Bone marrow smear; single-cell crop:
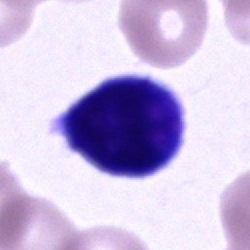 Classification = blast.